40× oil immersion · field centered on one cell · bone marrow aspirate smear: 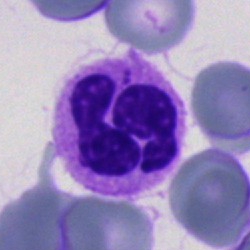 Morphology → polymorphonuclear neutrophil.